MGG-stained; bone marrow smear — 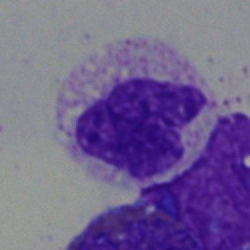

The cell type is neutrophil (segmented).